Bone marrow aspirate smear: 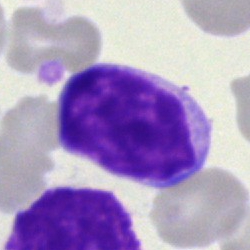The classification is lymphocyte.